Bone marrow smear. Cell of interest centered in the field
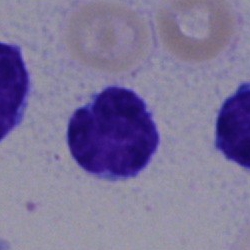Q: Identify the cell.
A: It is a lymphocyte.